Bone marrow smear; single-cell crop; MGG-stained — 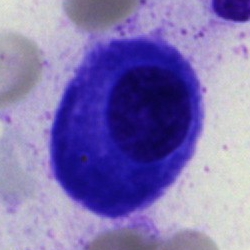

Cell at the center identified as a plasmacyte.